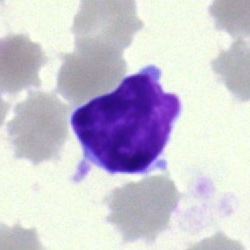 Cell at the center identified as a lymphocyte.